Bone marrow smear
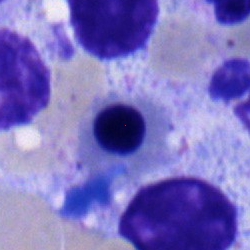{"cell_type": "erythroblast"}